Bone marrow aspirate smear.
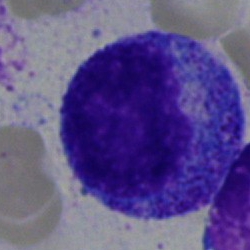Impression — progranulocyte.